Bone marrow smear:
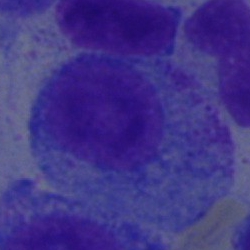Showing a promyelocyte.